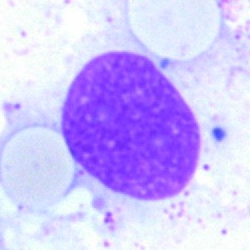

Bone marrow aspirate smear, cell at the center — artifact.